Bone marrow smear. Cell of interest centered in the field
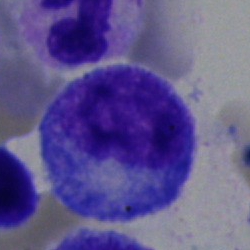
The cell shown is a promyelocyte.